Bone marrow smear · 40× objective, oil immersion · 250×250 — 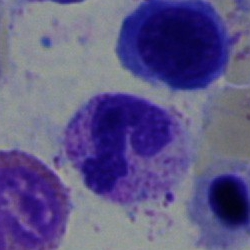
This is a band neutrophil.